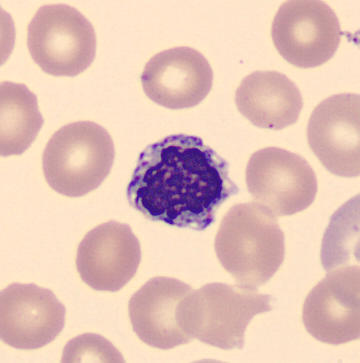 Identified as an erythroblast.

Peripheral blood film.